Bone marrow smear.
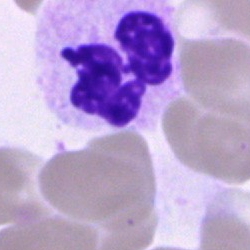 Classification: segmented neutrophil.